360×363 · peripheral blood film — 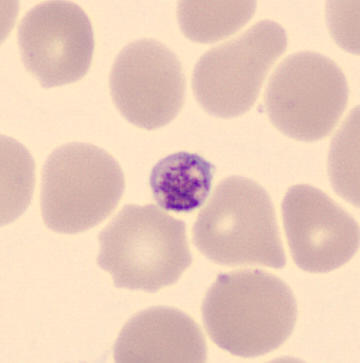 Q: What is shown here?
A: A platelet (thrombocyte).